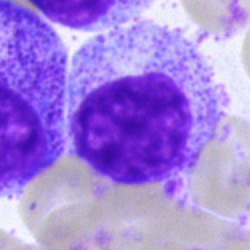Myelocyte.